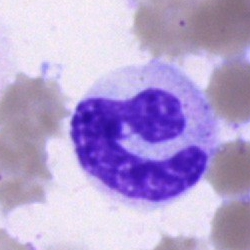Cell — stab cell.